Image size 250×250. Bone marrow smear: 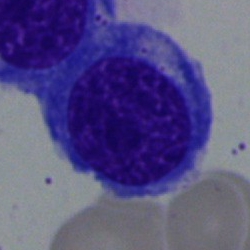 Morphology consistent with a normoblast.